Cell of interest centered in the field; 40× oil immersion; bone marrow aspirate smear: 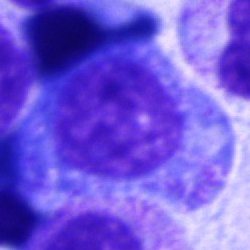
Specimen: bone marrow smear.
Cell type: promyelocyte.